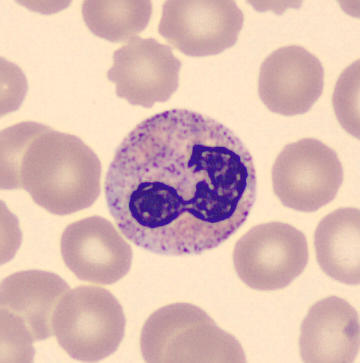Impression — segmented neutrophil.

Image: Peripheral blood film.